Bone marrow smear: 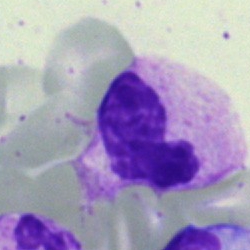
Morphology — polymorphonuclear neutrophil.